250×250 px · bone marrow smear · cell of interest centered in the field:
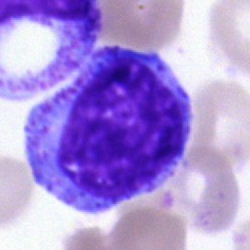
Cell type: promyelocyte.